250 by 250 pixels · field centered on one cell · bone marrow smear:
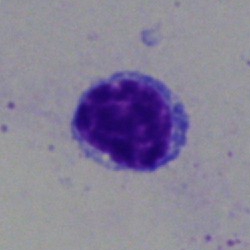

Cell: lymphocyte.